Bone marrow smear:
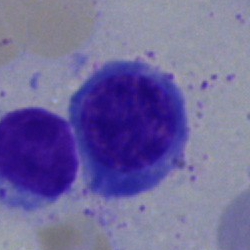

Specimen: bone marrow smear.
Classification: erythroblast.